Single-cell crop · bone marrow aspirate smear.
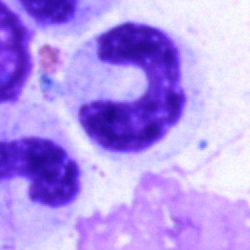 A band neutrophil.